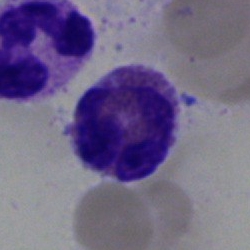
Q: What is the morphological classification of this cell?
A: This is an eosinophilic granulocyte.